May-Grünwald-Giemsa stain · bone marrow smear · cell of interest centered in the field — 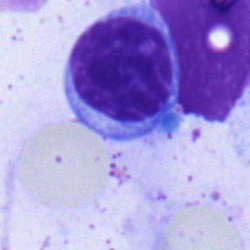 Lymphocyte.